May-Grünwald-Giemsa/Pappenheim stain · bone marrow aspirate smear:
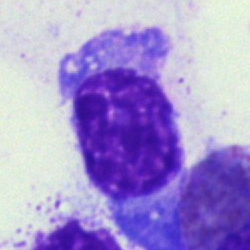
Specimen: bone marrow smear.
Cell type: plasma cell.
Lineage: lymphoid.